Bone marrow smear: 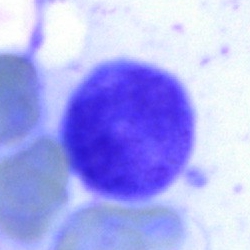Impression → unidentifiable cell.